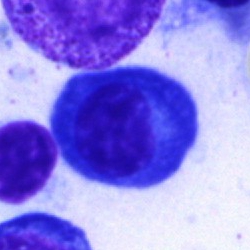
{"cell_type": "plasmacyte", "lineage": "lymphoid"}